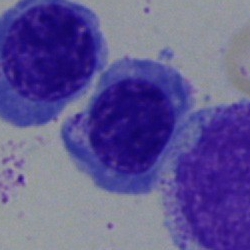

Specimen: bone marrow aspirate smear.
Classification: nucleated red cell.